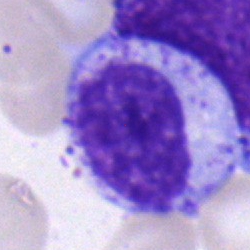 Specimen: bone marrow aspirate smear.
Classification: myelocyte.
Lineage: myeloid.